Bone marrow smear
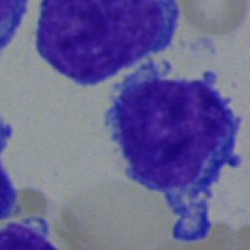
A lymphocyte.